Brightfield, 100× oil-immersion objective. Peripheral blood smear. 400×400 — 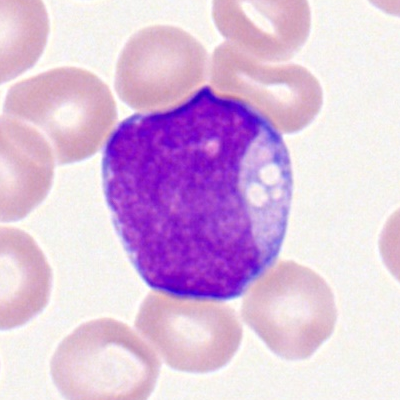

Specimen: peripheral blood smear.
Morphological class: myeloid blast.
Lineage: myeloid.